Bone marrow aspirate smear:
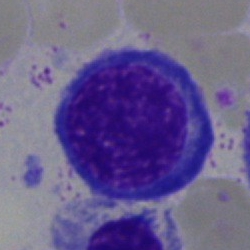
The cell type is nucleated red cell.